Bone marrow aspirate smear.
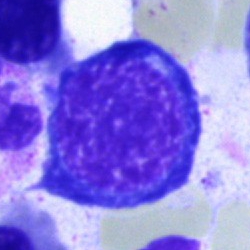
Cell at the center identified as an erythroblast.